Bone marrow aspirate smear — 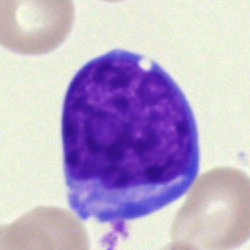Q: What is shown here?
A: Blast.